Bone marrow aspirate smear · brightfield, 40× oil-immersion objective
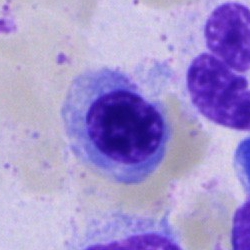
Morphology consistent with a normoblast.